Bone marrow smear. 40× oil immersion.
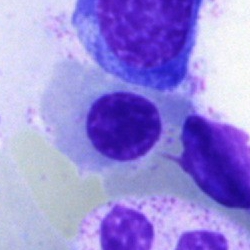{"cell_type": "nucleated red cell"}